Bone marrow aspirate smear
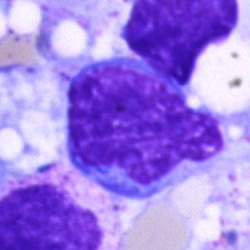 The cell is unidentifiable cell.